Brightfield, 40× oil-immersion objective; bone marrow smear: 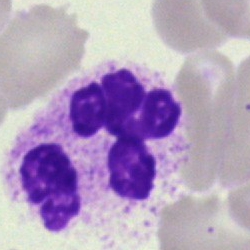Q: What type of cell is this?
A: A neutrophil (segmented).